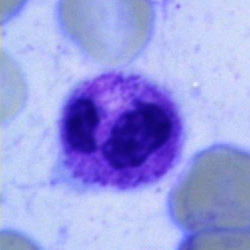 {"cell_type": "polymorphonuclear neutrophil", "lineage": "myeloid"}